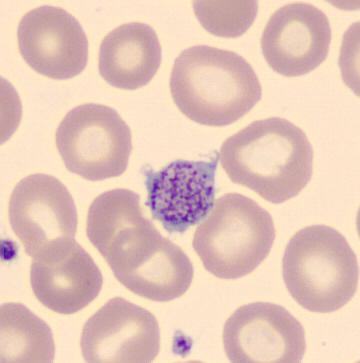 Peripheral blood smear.
Q: What is shown here?
A: This is a thrombocyte.